Bone marrow aspirate smear:
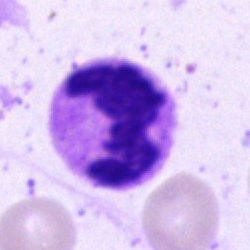

Q: What is shown here?
A: Polymorphonuclear neutrophil.